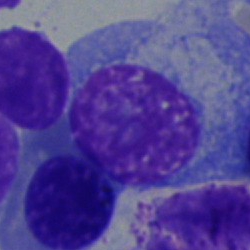

Morphological class: plasma cell.